Peripheral blood smear:
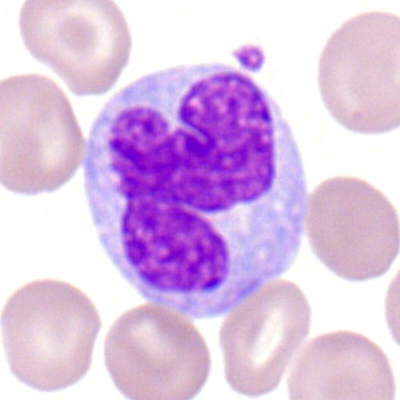

Cell — monocyte.